Bone marrow aspirate smear · image size 250×250 — 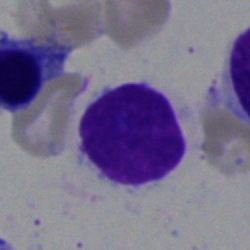
The cell type is lymphocyte.